Bone marrow smear.
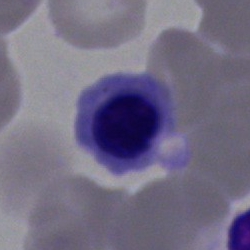 Impression → normoblast.